Bone marrow smear — 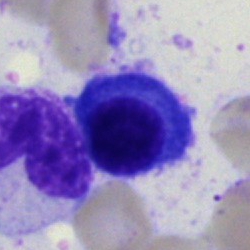 Specimen: bone marrow smear.
Classification: plasma cell.
Lineage: lymphoid.